40× objective, oil immersion; Pappenheim-stained; bone marrow aspirate smear
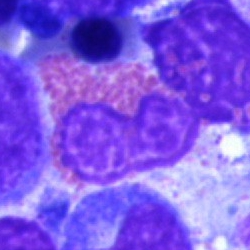Impression — eosinophilic granulocyte.